Bone marrow aspirate smear · 250×250
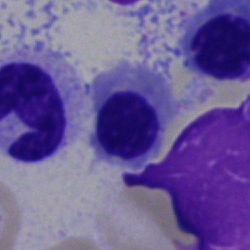Morphology — nucleated red cell.